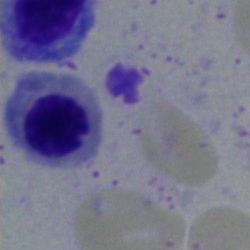 Q: Identify the cell.
A: Nucleated red blood cell.